Brightfield microscopy, 40× oil immersion; bone marrow smear.
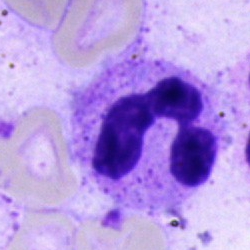

Impression → neutrophil (segmented).